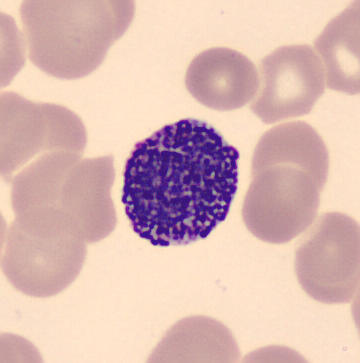 Single-cell crop from a peripheral blood smear: basophil.